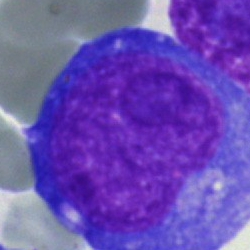

{"cell_type": "blast"}